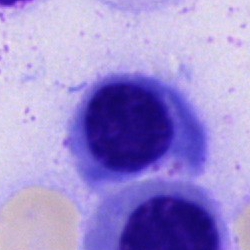

Showing a nucleated red blood cell.